May-Grünwald-Giemsa/Pappenheim stain; bone marrow aspirate smear: 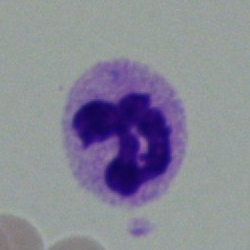 Showing a polymorphonuclear neutrophil.